MGG-stained; image size 250×250; bone marrow aspirate smear.
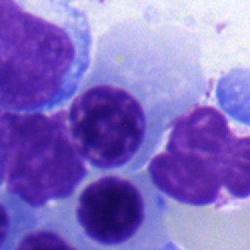

Cell — normoblast.